Bone marrow aspirate smear: 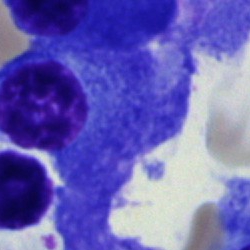 A plasma cell.